Bone marrow aspirate smear · 40× objective, oil immersion
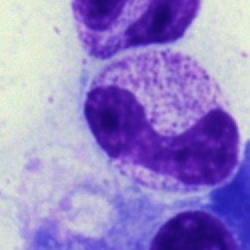

Morphology consistent with a stab cell.